Bone marrow smear
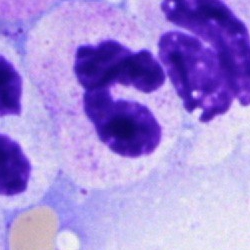

{"cell_type": "segmented neutrophil", "lineage": "myeloid"}